Bone marrow smear:
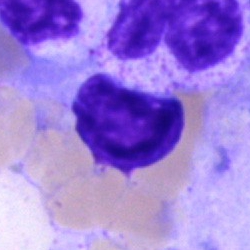

Q: What is the morphological classification of this cell?
A: This is a lymphocyte.